Bone marrow aspirate smear — 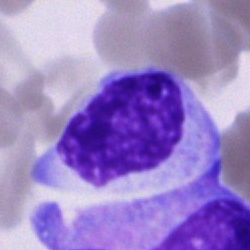 An unidentifiable cell.